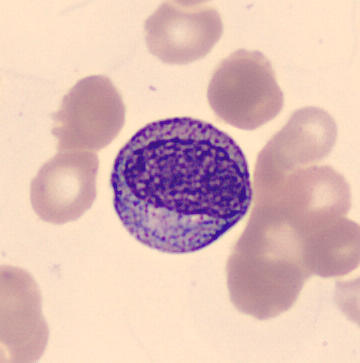

Morphology consistent with a myelocyte.